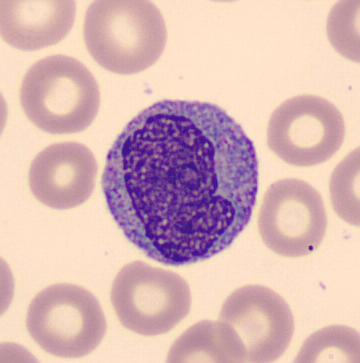{"cell_type": "monocyte", "lineage": "myeloid"}

Preparation: CellaVision DM96. Peripheral blood film.